Image size 250×250. Bone marrow smear: 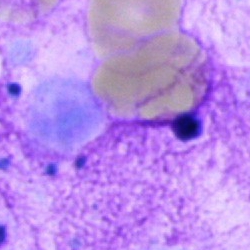Q: What is shown here?
A: It is an artifact.